Bone marrow smear.
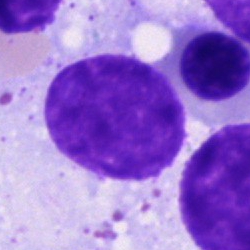

Specimen: bone marrow aspirate smear.
Morphological class: artefact.